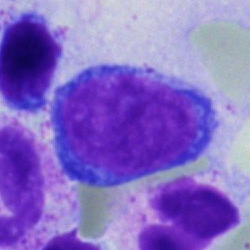 Bone marrow aspirate smear, cell at the center — pronormoblast.